Romanowsky-type stain. Peripheral blood smear
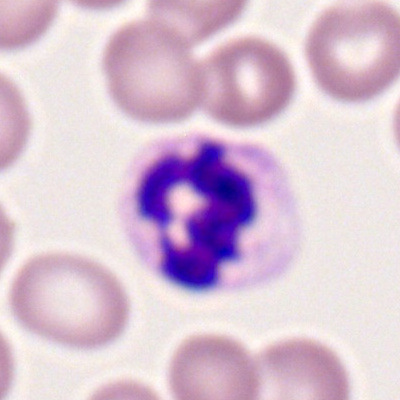
Q: What cell is this?
A: It is a polymorphonuclear neutrophil.